Bone marrow aspirate smear · May-Grünwald-Giemsa/Pappenheim stain · 250×250 — 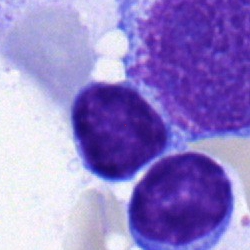 Q: What cell is this?
A: A lymphocyte.